250 by 250 pixels · bone marrow smear — 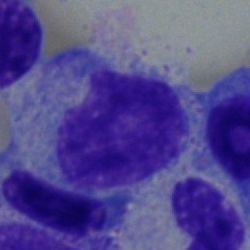This is a myelocyte.